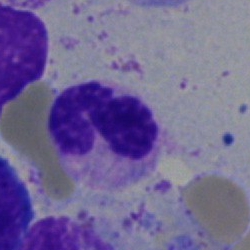Segmented neutrophil.